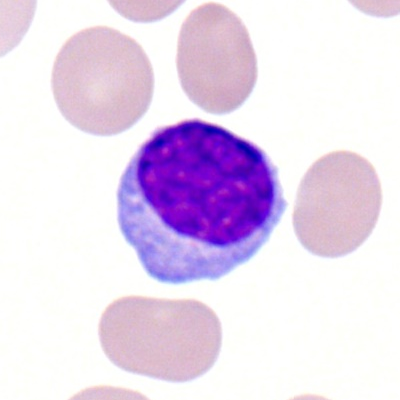

Specimen: peripheral blood smear.
Classification: lymphocyte.
Lineage: lymphoid.